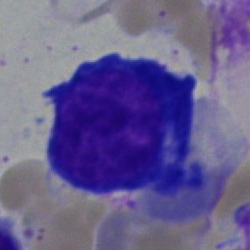
The cell shown is a pronormoblast.